Bone marrow aspirate smear; 250×250 px — 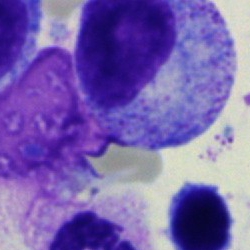

Morphology → promyelocyte.